Peripheral blood smear; Romanowsky-type stain: 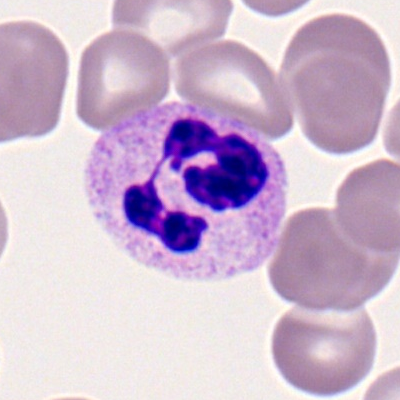Impression — polymorphonuclear neutrophil.